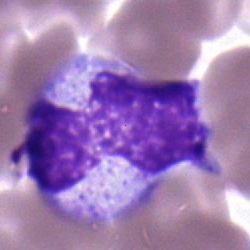 Classification — polymorphonuclear neutrophil.